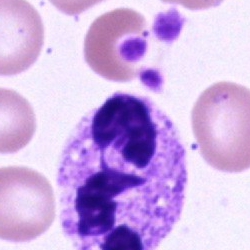
The cell is polymorphonuclear neutrophil.